Bone marrow aspirate smear: 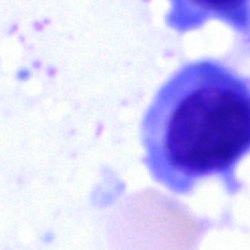
{"cell_type": "nucleated red blood cell", "lineage": "erythroid"}